Bone marrow smear:
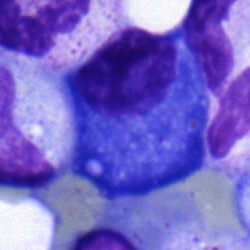

Classification: plasma cell.